Bone marrow smear — 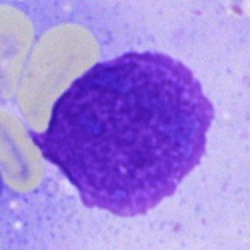

The cell type is artefact.